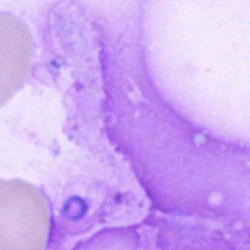 Morphology consistent with an artefact.